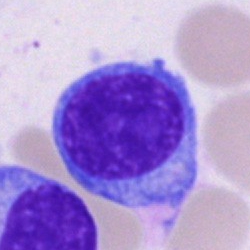Cell — plasma cell.